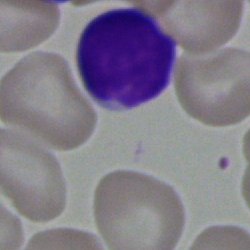

Morphology — lymphocyte.